Bone marrow aspirate smear: 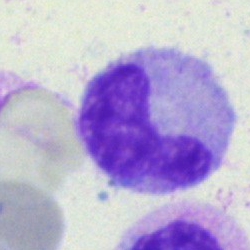

The cell shown is a monocyte.